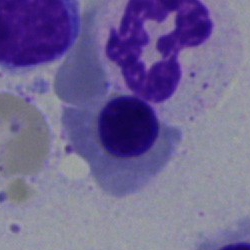Cell — nucleated red blood cell.